MGG-stained; image size 250×250; bone marrow smear
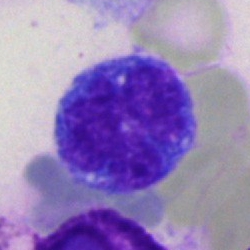
Specimen: bone marrow aspirate smear.
Morphological class: monocyte.
Lineage: myeloid.